Cell of interest centered in the field · bone marrow aspirate smear.
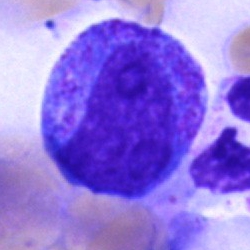 {"cell_type": "progranulocyte"}